Bone marrow aspirate smear
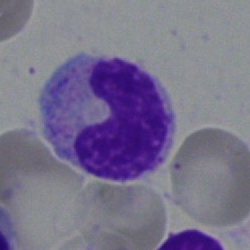

Stab cell.